Bone marrow aspirate smear: 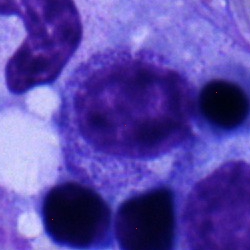
The cell shown is a myelocyte.